Bone marrow aspirate smear
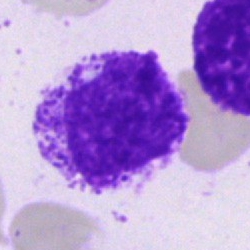Artifact.